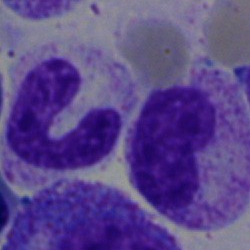Showing a neutrophil (segmented).